250×250 px · bone marrow aspirate smear: 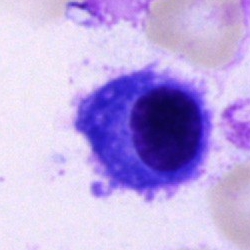

Q: What is the morphological classification of this cell?
A: This is a plasma cell.